Bone marrow aspirate smear. Cell of interest centered in the field
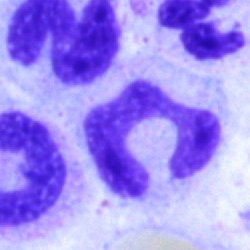Specimen: bone marrow aspirate smear.
Classification: artifact.